Peripheral blood smear
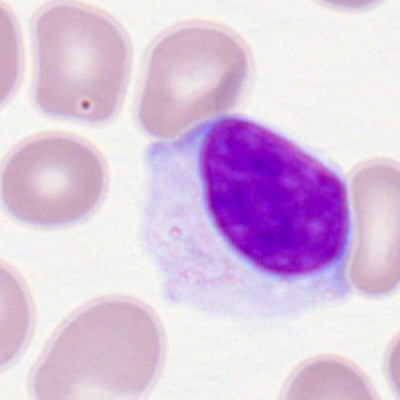
Cell type: typical lymphocyte.